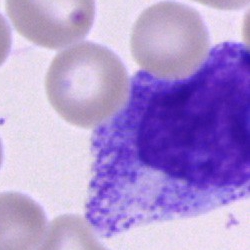 Impression — progranulocyte.